40× objective, oil immersion. Bone marrow aspirate smear — 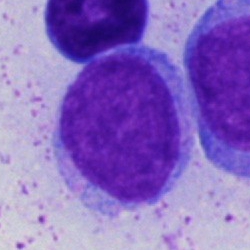 Morphology consistent with a blast.